Bone marrow aspirate smear · image size 250×250 · brightfield, 40× oil-immersion objective:
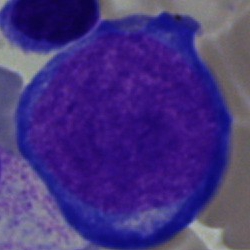Q: What is the morphological classification of this cell?
A: It is a pronormoblast.